Bone marrow aspirate smear: 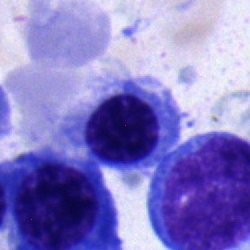
{"cell_type": "nucleated red cell"}